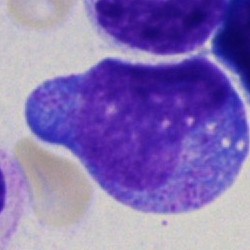

This is a progranulocyte.